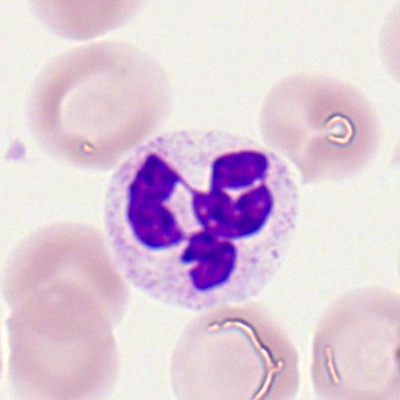 Peripheral blood film, cell at the center — neutrophil (segmented).